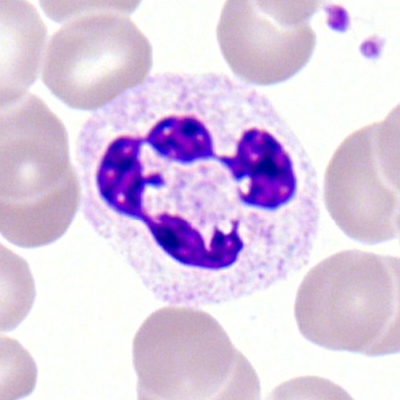Cell = polymorphonuclear neutrophil.